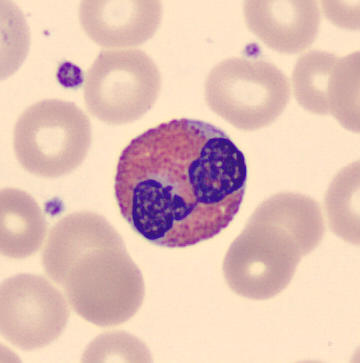 The cell is eosinophil.
Acquisition: Peripheral blood smear.